May-Grünwald-Giemsa stain. Bone marrow aspirate smear. Field centered on one cell — 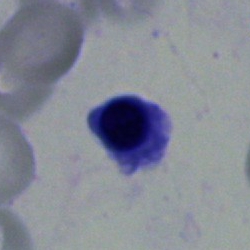

Q: What cell is this?
A: This is a nucleated red cell.